Bone marrow smear; MGG-stained; cropped around one cell:
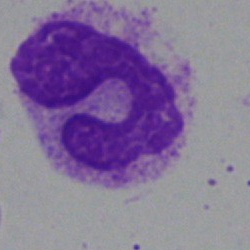Showing an artefact.